Bone marrow smear — 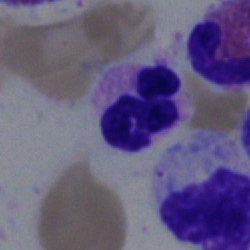
Morphology consistent with a polymorphonuclear neutrophil.